Bone marrow smear: 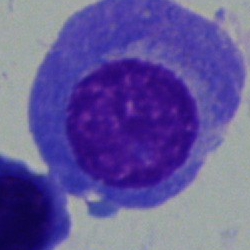
Cell = plasmacyte.